Cropped around one cell; bone marrow aspirate smear.
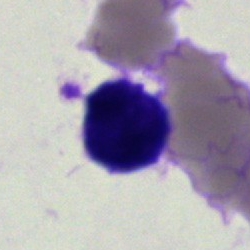

This is an artifact.